Peripheral blood smear
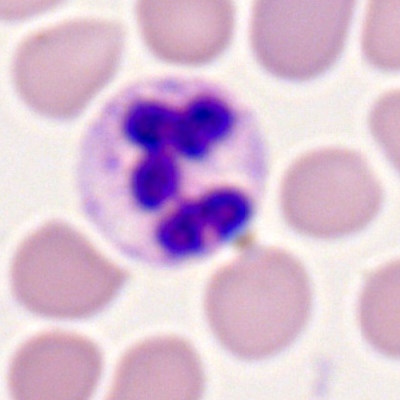Q: What cell is this?
A: Segmented neutrophil.